Bone marrow smear.
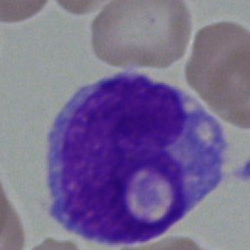 The morphological class is monocyte.